Bone marrow aspirate smear: 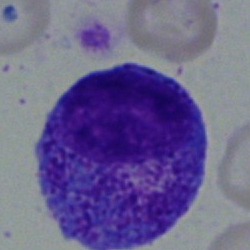

Specimen: bone marrow smear.
Morphological class: progranulocyte.